May-Grünwald-Giemsa/Pappenheim stain. Bone marrow smear.
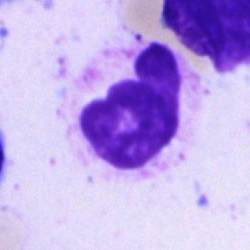Specimen: bone marrow aspirate smear.
Classification: neutrophil (segmented).
Lineage: myeloid.